Bone marrow aspirate smear: 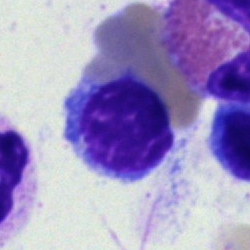

{"cell_type": "lymphocyte", "lineage": "lymphoid"}